Bone marrow aspirate smear: 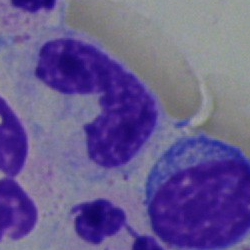 Showing a band neutrophil.